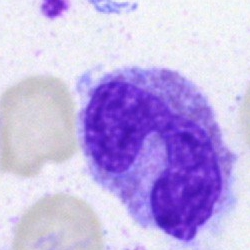 Specimen: bone marrow aspirate smear.
Morphological class: monocyte.